Bone marrow smear:
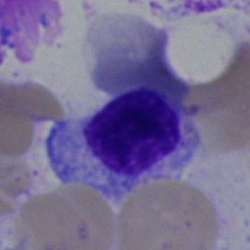
This is a nucleated red blood cell.